250×250; brightfield microscopy, 40× oil immersion; bone marrow aspirate smear: 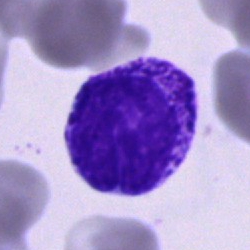Showing a myelocyte.